Pappenheim-stained; bone marrow aspirate smear; 250×250
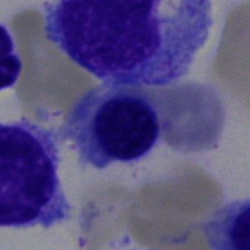Morphology → nucleated red cell.